Bone marrow smear.
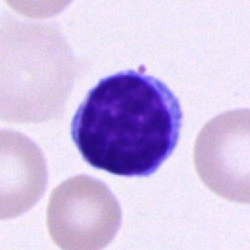

Morphology — lymphocyte.